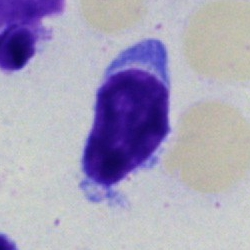 Impression → lymphocyte.